Bone marrow smear: 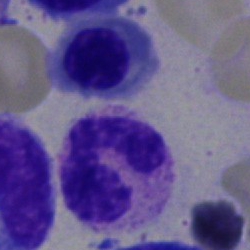
Q: Identify the cell.
A: Polymorphonuclear neutrophil.